Bone marrow aspirate smear; cell of interest centered in the field:
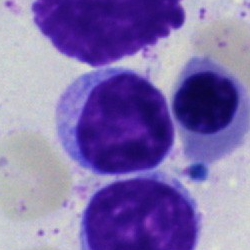

Classification: lymphocyte.